Bone marrow smear
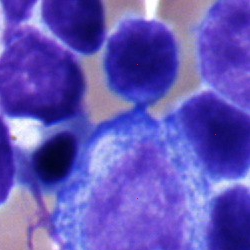The cell shown is a lymphocyte.